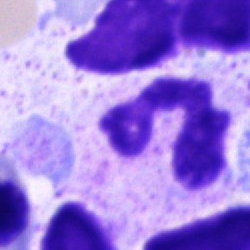
Neutrophil (segmented).